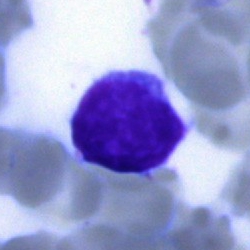
{"cell_type": "lymphocyte"}